Bone marrow aspirate smear
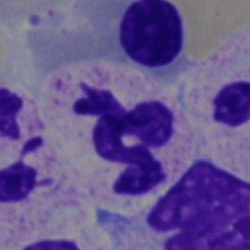

Specimen: bone marrow aspirate smear.
Cell type: neutrophil (segmented).
Lineage: myeloid.